Bone marrow smear; cell of interest centered in the field
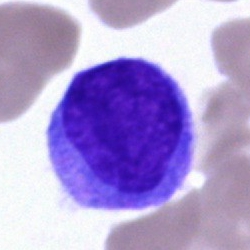

Q: What type of cell is this?
A: It is a blast.